40× oil immersion · bone marrow smear · May-Grünwald-Giemsa stain
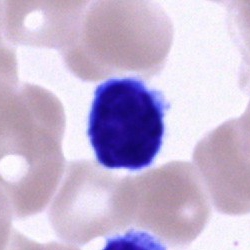Impression — lymphocyte.